Cropped around one cell. Bone marrow smear — 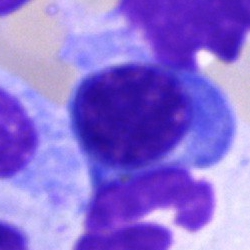
This is a normoblast.